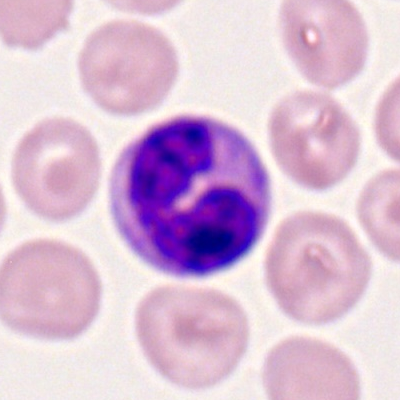

Cell at the center identified as a segmented neutrophil.